Peripheral blood smear · 400×400 · cropped around one cell — 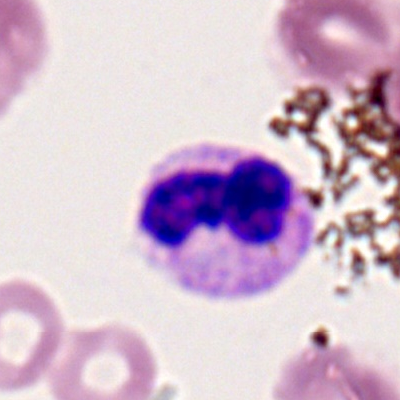

Morphology → segmented neutrophil.